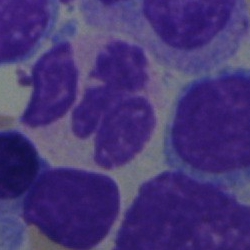Q: What type of cell is this?
A: This is a segmented neutrophil.